Pappenheim-stained; bone marrow aspirate smear; 250×250 px
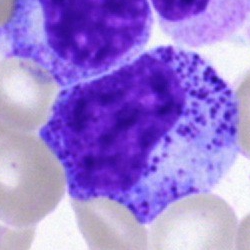

Showing a promyelocyte.